Bone marrow aspirate smear:
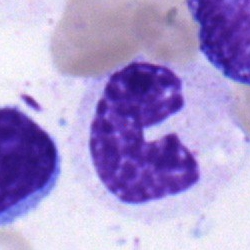This is a metamyelocyte.